250×250 px; MGG-stained; bone marrow aspirate smear
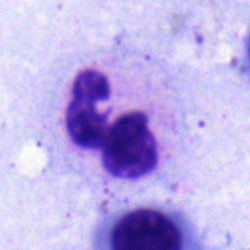 Morphology → segmented neutrophil.